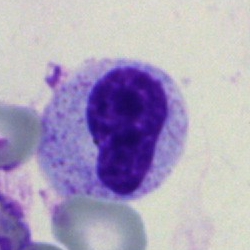Morphological class — metamyelocyte.